Peripheral blood smear: 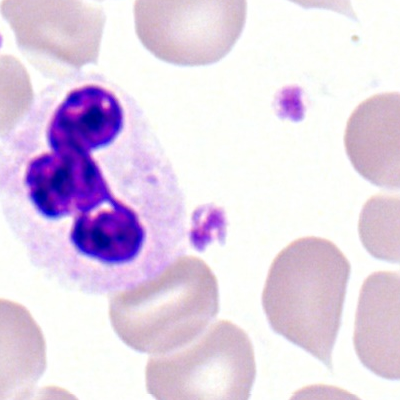The cell shown is a neutrophil (segmented).